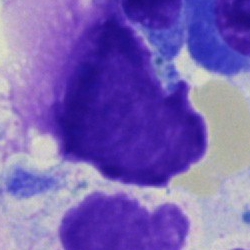
The cell type is artefact.